250×250. Bone marrow smear — 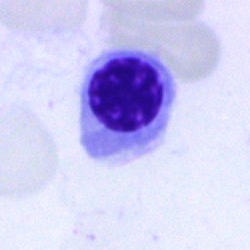

The cell shown is an erythroblast.